Bone marrow smear: 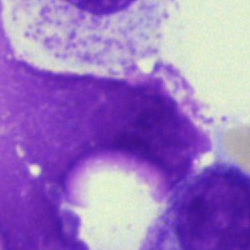Specimen: bone marrow aspirate smear.
Morphological class: artefact.